Bone marrow smear · image size 250×250:
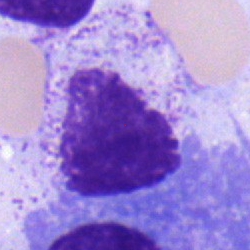 Morphology — myelocyte.